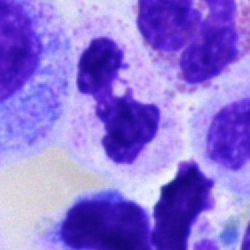

Cell at the center identified as a polymorphonuclear neutrophil.